Bone marrow smear. 40× objective, oil immersion. 250×250 px
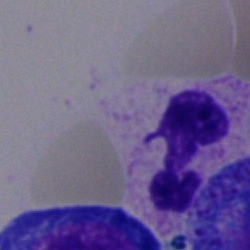
Impression → neutrophil (segmented).